Cell of interest centered in the field; bone marrow aspirate smear:
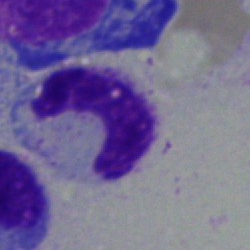
Showing a band-form neutrophil.